Bone marrow smear:
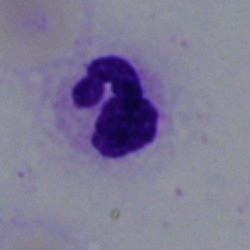 A segmented neutrophil.